Bone marrow aspirate smear · 40× objective, oil immersion.
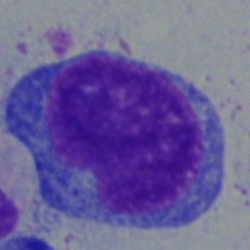A blast cell.